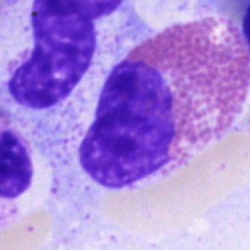
Impression → eosinophil.